Bone marrow aspirate smear
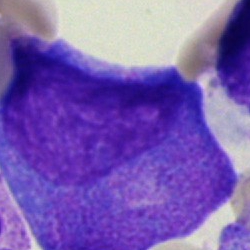
A progranulocyte.